Bone marrow smear — 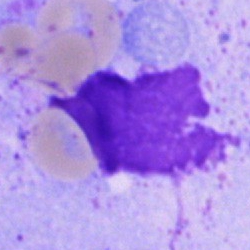
Q: What is shown here?
A: It is an artifact.